Peripheral blood film.
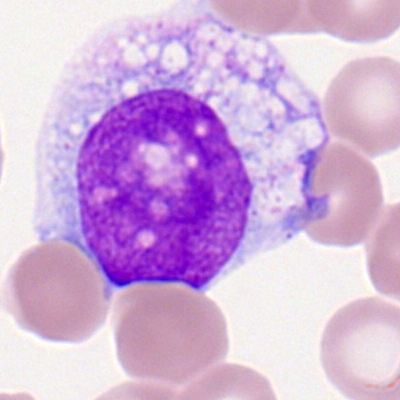 Q: What is the morphological classification of this cell?
A: It is a monocyte.